MGG-stained; bone marrow smear
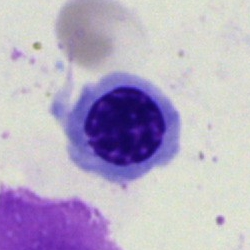

An erythroblast.